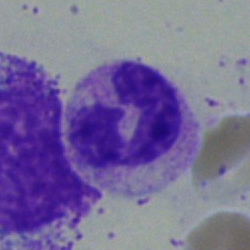Cell: neutrophil (band).